Bone marrow smear — 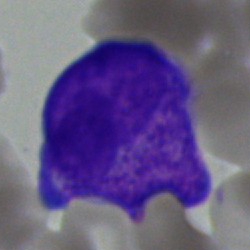Cell type: blast cell.